Bone marrow smear
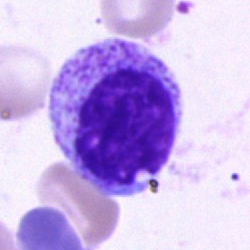Cell at the center identified as a myelocyte.